Cell of interest centered in the field · bone marrow smear · 40× oil immersion: 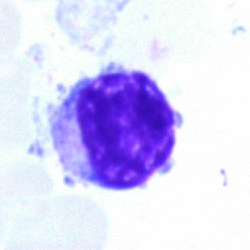 Classification — lymphocyte.